Bone marrow smear:
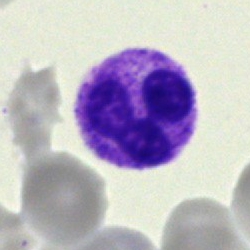

Cell type = segmented neutrophil.